Bone marrow aspirate smear.
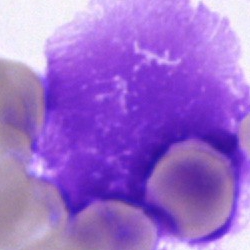

Showing an artifact.